Bone marrow smear.
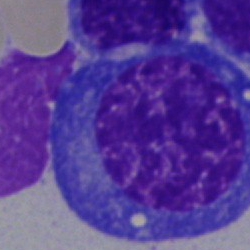The cell is nucleated red blood cell.